M8 digital microscope (Precipoint), 100× oil immersion · 400×400 px · peripheral blood smear — 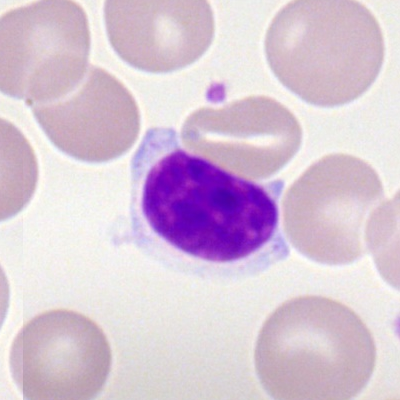Q: What is shown here?
A: Lymphocyte.